Peripheral blood film: 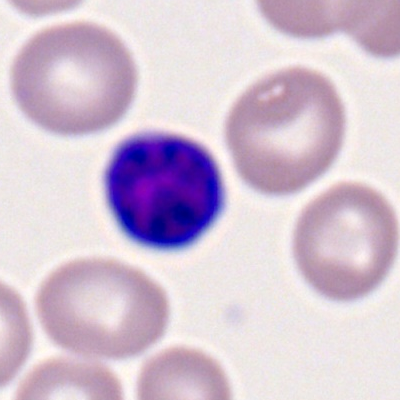
The cell shown is a lymphocyte.